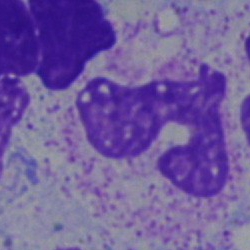Single-cell crop from a bone marrow smear: segmented neutrophil.